Bone marrow smear:
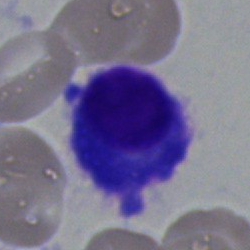 This is a plasma cell.